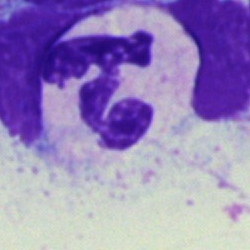
{"cell_type": "polymorphonuclear neutrophil"}